Bone marrow aspirate smear. May-Grünwald-Giemsa/Pappenheim stain.
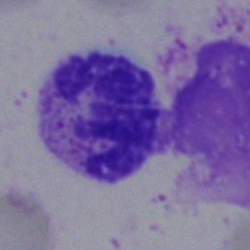 {"cell_type": "segmented neutrophil"}